Bone marrow smear. Brightfield microscopy, 40× oil immersion. MGG-stained:
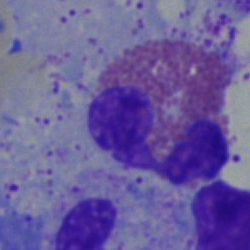Cell — eosinophil.